Bone marrow aspirate smear.
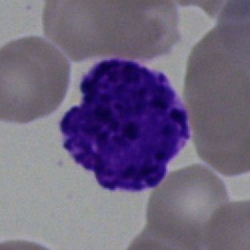

Specimen: bone marrow aspirate smear.
Cell type: artifact.